Cell of interest centered in the field. Bone marrow smear
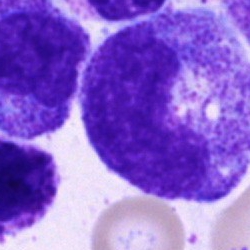Q: What type of cell is this?
A: This is a progranulocyte.